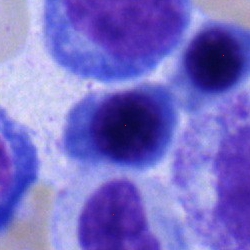Morphology — nucleated red blood cell.